Bone marrow aspirate smear
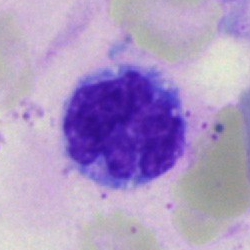 Monocyte.